Bone marrow smear — 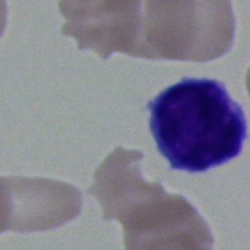Specimen: bone marrow aspirate smear.
Morphological class: lymphocyte.
Lineage: lymphoid.